Bone marrow aspirate smear. May-Grünwald-Giemsa/Pappenheim stain. Brightfield microscopy, 40× oil immersion — 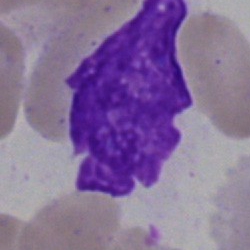 Q: What is shown here?
A: An artefact.